Cropped around one cell; 250×250; bone marrow aspirate smear: 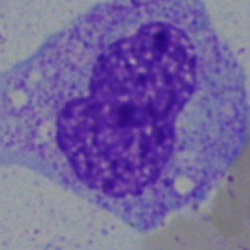 This is a metamyelocyte.